Bone marrow aspirate smear — 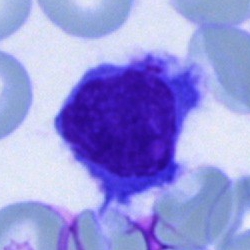 Specimen: bone marrow smear.
Classification: normoblast.
Lineage: erythroid.